Bone marrow smear. 250×250 px: 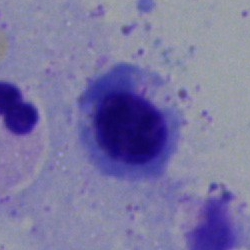 Nucleated red blood cell.